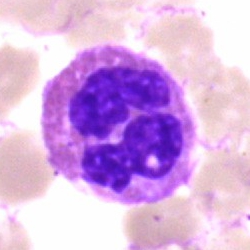

{"cell_type": "eosinophil", "lineage": "myeloid"}